Bone marrow aspirate smear. Single-cell crop. 250×250 — 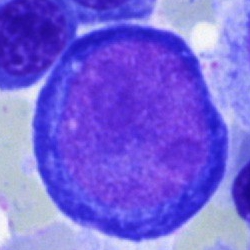 The cell type is pronormoblast.